Bone marrow aspirate smear · 250×250 px: 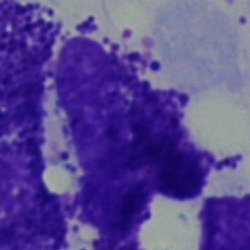

The morphological class is other cell.